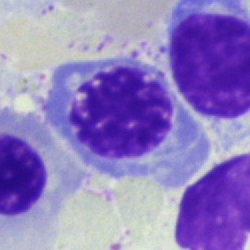 Impression → normoblast.